Bone marrow aspirate smear
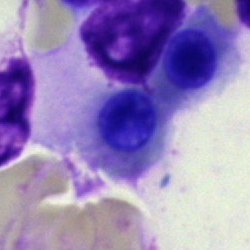
Morphology consistent with a nucleated red blood cell.